Bone marrow aspirate smear · brightfield microscopy, 40× oil immersion — 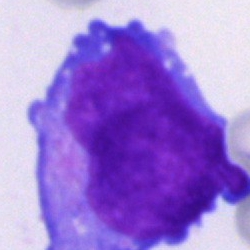
Cell at the center identified as a blast.